Peripheral blood smear.
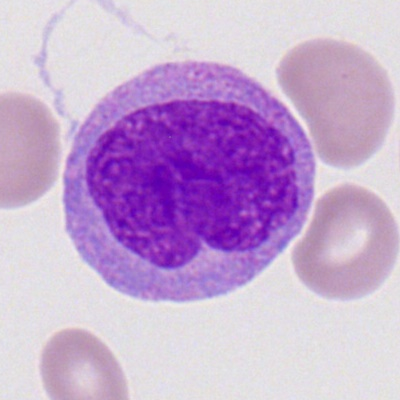 The morphological class is myeloblast.